Peripheral blood film:
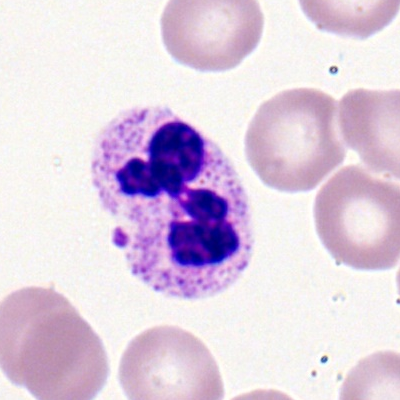Morphology consistent with a polymorphonuclear neutrophil.